Peripheral blood smear — 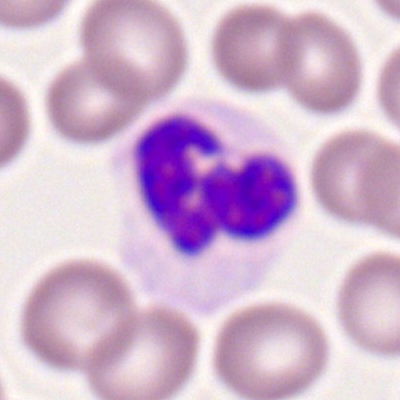

Segmented neutrophil.